Peripheral blood smear. Cell of interest centered in the field.
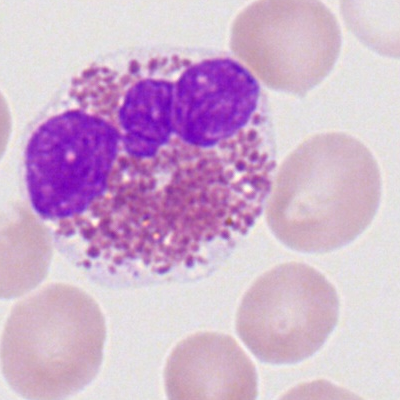

The cell shown is an eosinophilic granulocyte.